Bone marrow aspirate smear
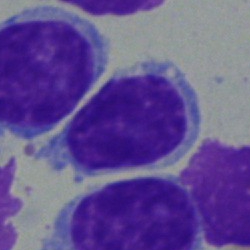This is a lymphocyte.